Image size 250×250 · bone marrow aspirate smear · brightfield microscopy, 40× oil immersion
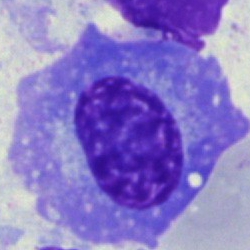
Morphology — plasmacyte.